Bone marrow aspirate smear
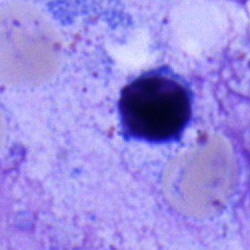
This is a lymphocyte.